Bone marrow smear — 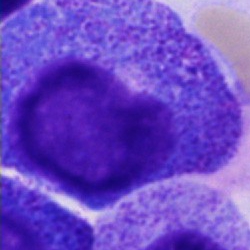 Classification = progranulocyte.